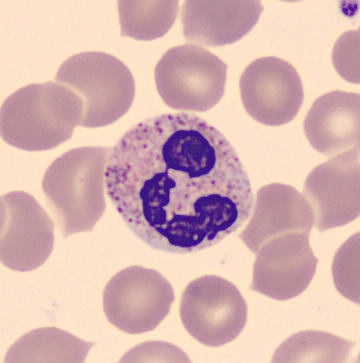
Image: Cell of interest centered in the field; MGG-stained; peripheral blood smear. Cell at the center identified as a polymorphonuclear neutrophil.